Bone marrow smear: 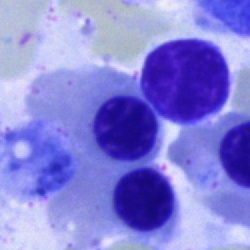
The cell type is nucleated red blood cell.